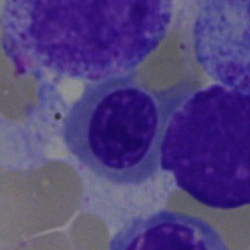Cell = erythroblast.